Bone marrow aspirate smear
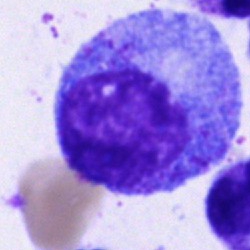This is a progranulocyte.